Bone marrow aspirate smear · 250×250 px:
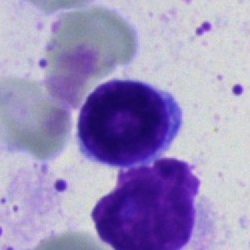 Morphology — lymphocyte.